Bone marrow aspirate smear; Pappenheim-stained: 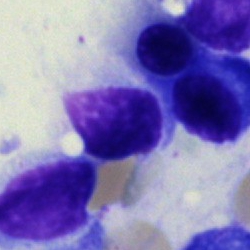Q: What is shown here?
A: It is an artifact.